Field centered on one cell. Bone marrow aspirate smear. May-Grünwald-Giemsa stain
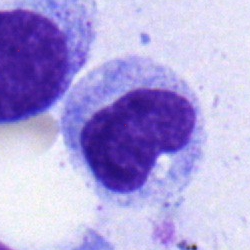

Classification: band neutrophil.